Bone marrow aspirate smear: 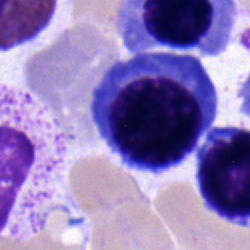Morphology consistent with a plasmacyte.